Bone marrow smear.
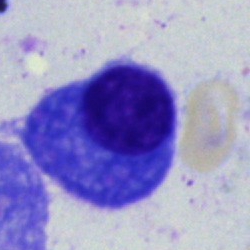 Q: Identify the cell.
A: A plasmacyte.